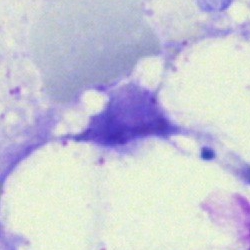

The cell shown is an artifact.